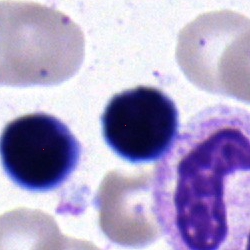Morphology → lymphocyte.